Bone marrow smear; 250 by 250 pixels; May-Grünwald-Giemsa/Pappenheim stain
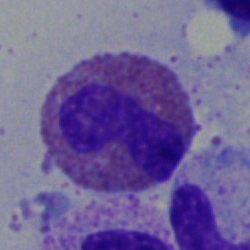The cell shown is an eosinophilic granulocyte.